Bone marrow aspirate smear:
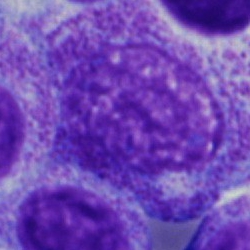
Cell at the center identified as a progranulocyte.